Peripheral blood film. 400 by 400 pixels: 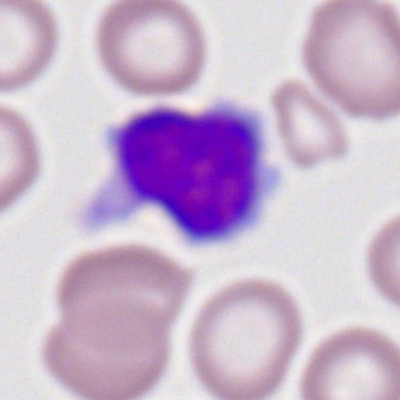
Impression → typical lymphocyte.